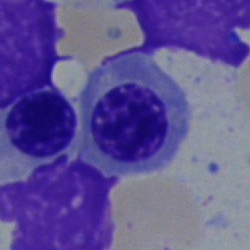Q: What is the morphological classification of this cell?
A: This is a nucleated red cell.